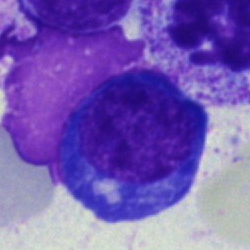
Specimen: bone marrow smear.
Morphological class: nucleated red cell.
Lineage: erythroid.